Pappenheim-stained · bone marrow smear
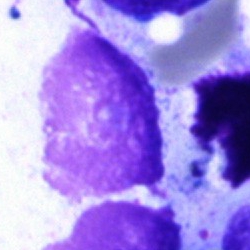Morphology consistent with an artifact.